Bone marrow aspirate smear. Pappenheim-stained — 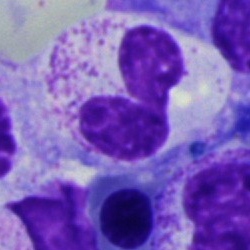
Q: What type of cell is this?
A: It is a neutrophil (segmented).